Bone marrow aspirate smear: 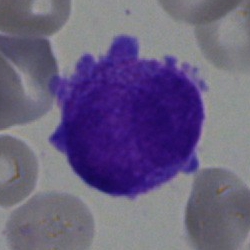{"cell_type": "blast"}